Brightfield, 40× oil-immersion objective. Bone marrow aspirate smear
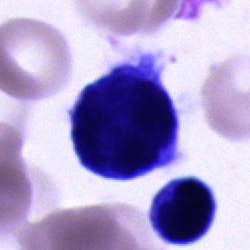The cell is blast.